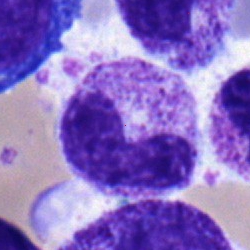 Q: Which cell type is shown here?
A: This is a metamyelocyte.